Bone marrow aspirate smear.
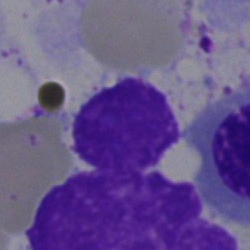 {"cell_type": "artefact"}